Bone marrow aspirate smear · brightfield microscopy, 40× oil immersion.
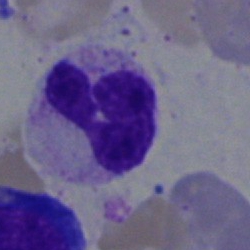

Neutrophil (segmented).